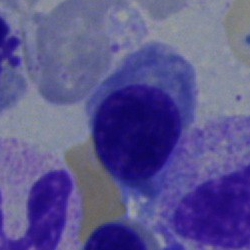
Cell = normoblast.